Peripheral blood film:
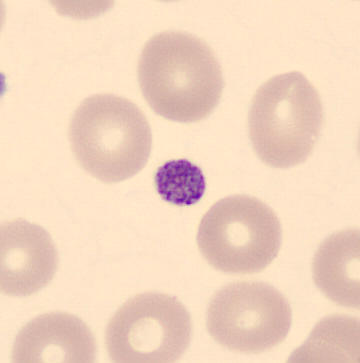Morphology consistent with a platelet (thrombocyte).